Peripheral blood film; 400 by 400 pixels; cropped around one cell — 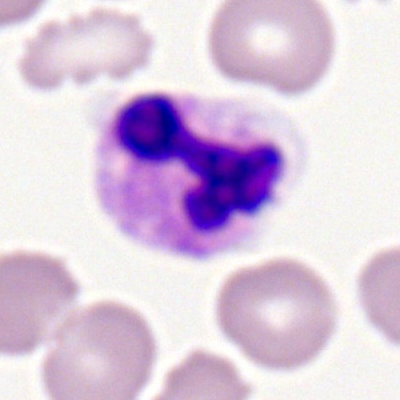Classification — segmented neutrophil.